40× oil immersion. Bone marrow smear. Field centered on one cell:
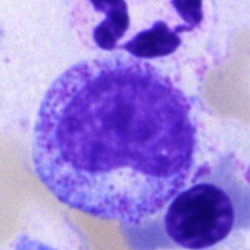

Specimen: bone marrow smear.
Cell: progranulocyte.
Lineage: myeloid.